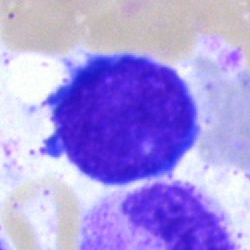
A nucleated red blood cell.